Brightfield, 40× oil-immersion objective. Pappenheim-stained. Bone marrow aspirate smear.
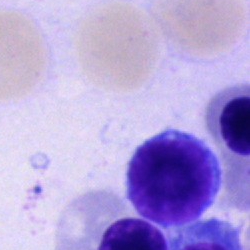 Q: What cell is this?
A: Lymphocyte.